250×250 px · bone marrow aspirate smear — 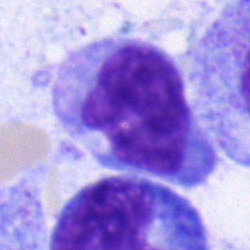

The cell shown is a myelocyte.